40× oil immersion · bone marrow smear · 250 by 250 pixels: 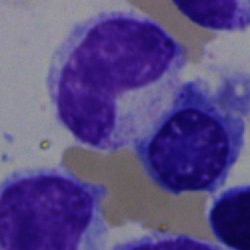Specimen: bone marrow smear.
Cell: stab cell.
Lineage: myeloid.